250×250. Bone marrow smear
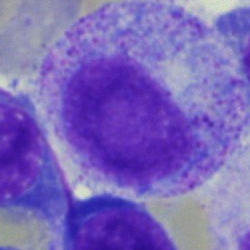

{"cell_type": "progranulocyte"}